Bone marrow aspirate smear.
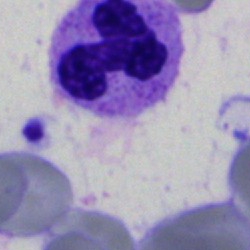Q: What cell is this?
A: A polymorphonuclear neutrophil.